Bone marrow smear:
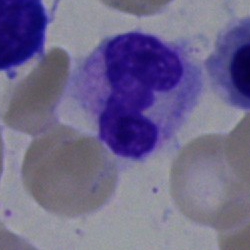 Morphology — polymorphonuclear neutrophil.